Bone marrow smear — 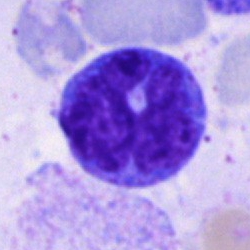 {"cell_type": "monocyte"}